Brightfield microscopy, 40× oil immersion. Bone marrow smear. May-Grünwald-Giemsa stain
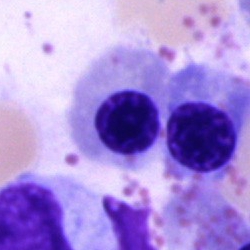

The classification is normoblast.